Bone marrow smear:
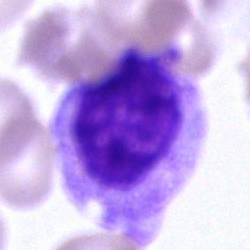

Morphological class: promyelocyte.